Peripheral blood smear.
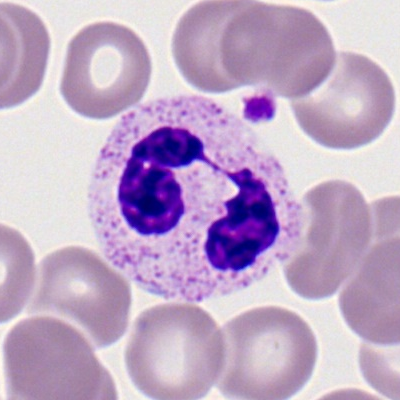
Q: What cell is this?
A: A segmented neutrophil.